Bone marrow smear.
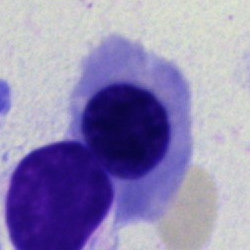

Cell at the center identified as an erythroblast.